Bone marrow smear — 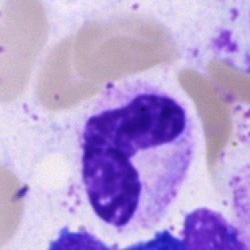 Specimen: bone marrow aspirate smear.
Cell type: band-form neutrophil.
Lineage: myeloid.